Field centered on one cell · bone marrow smear
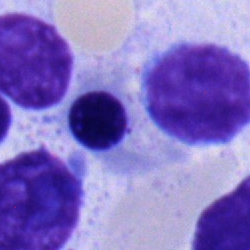Cell: erythroblast.